Bone marrow aspirate smear
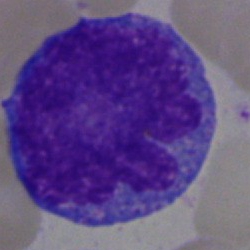

Morphological class = monocyte.